Peripheral blood smear. 100× oil immersion, 14.14 px/µm
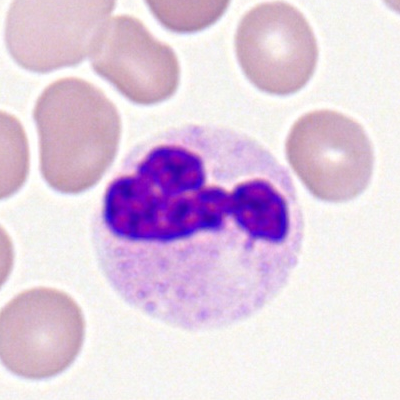
Impression — polymorphonuclear neutrophil.